Bone marrow aspirate smear — 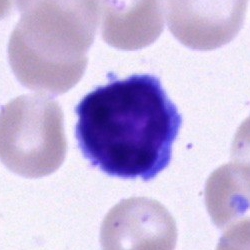Morphology — lymphocyte.